Bone marrow smear · field centered on one cell:
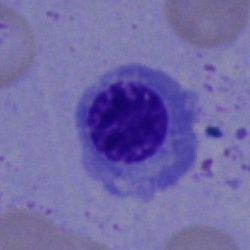A nucleated red blood cell.